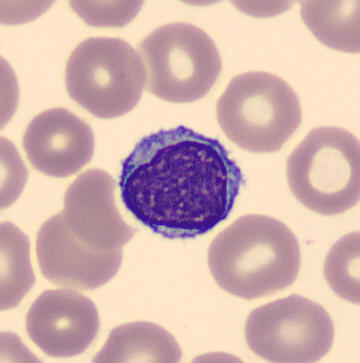The cell type is lymphocyte.
Acquisition: 360×363 px; peripheral blood smear; automated cell imaging (CellaVision DM96).